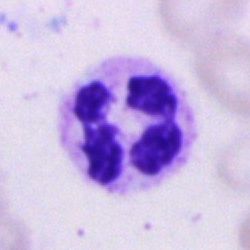 Morphology — polymorphonuclear neutrophil.